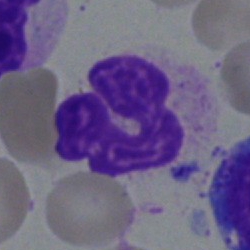
Specimen: bone marrow aspirate smear.
Cell: polymorphonuclear neutrophil.
Lineage: myeloid.